Bone marrow aspirate smear — 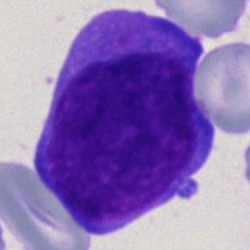

Impression → blast.